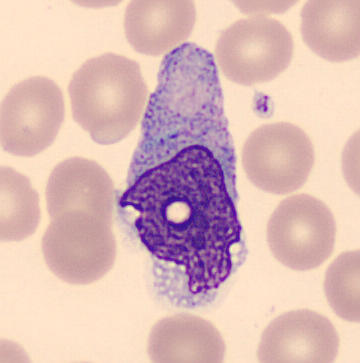 Classification = monocyte.